Bone marrow aspirate smear · cropped around one cell — 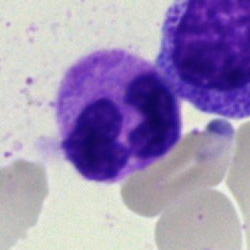

Cell type: polymorphonuclear neutrophil.